Bone marrow smear; May-Grünwald-Giemsa stain — 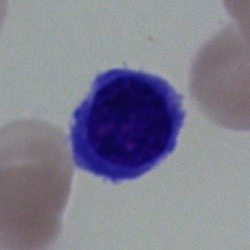 Cell type — normoblast.